Bone marrow aspirate smear · brightfield microscopy, 40× oil immersion.
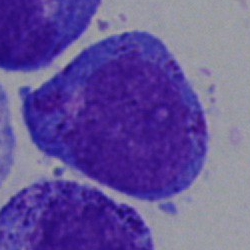
Morphology → progranulocyte.